Bone marrow smear:
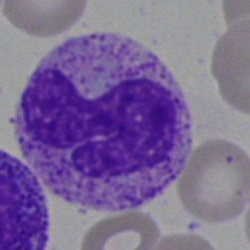 Morphology consistent with a neutrophil (segmented).